Bone marrow smear — 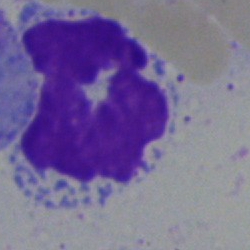
This is an artifact.